May-Grünwald-Giemsa stain. Bone marrow aspirate smear. Single-cell crop — 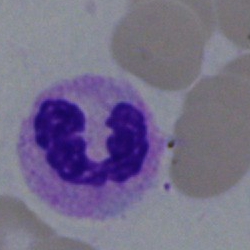
Cell — neutrophil (segmented).